Bone marrow smear; MGG-stained
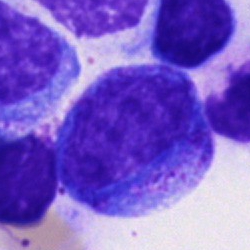

Showing a promyelocyte.